Bone marrow aspirate smear · 40× objective, oil immersion: 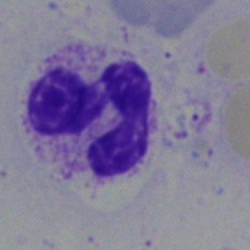 Showing a polymorphonuclear neutrophil.